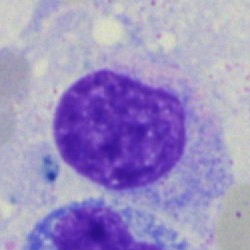

The cell type is artefact.